Bone marrow aspirate smear:
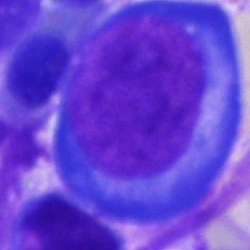

The cell shown is a proerythroblast.